Bone marrow smear · brightfield, 40× oil-immersion objective · Pappenheim-stained.
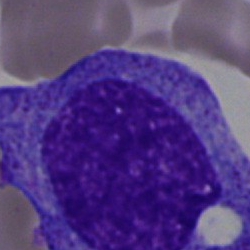Impression → promyelocyte.